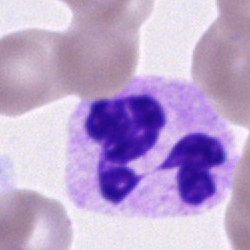 {"cell_type": "neutrophil (segmented)", "lineage": "myeloid"}